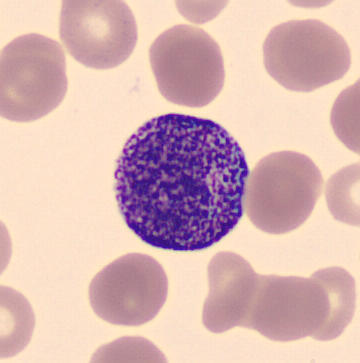Q: Which cell type is shown here?
A: This is a promyelocyte.